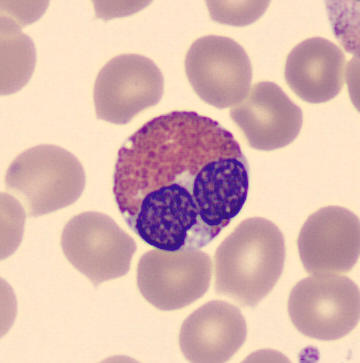This is an eosinophilic granulocyte.
Peripheral blood film.